MGG-stained. Bone marrow smear. Brightfield microscopy, 40× oil immersion:
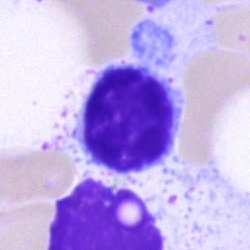

Impression → lymphocyte.